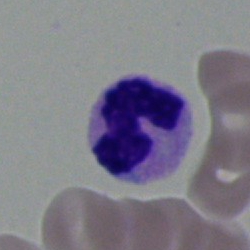
Specimen: bone marrow smear.
Morphological class: neutrophil (segmented).